Pappenheim-stained. Bone marrow aspirate smear. 250×250 — 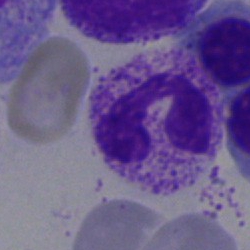
Cell at the center identified as a neutrophil (segmented).